Bone marrow smear: 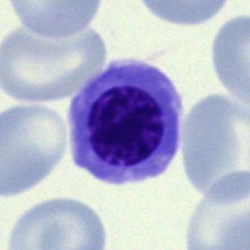Impression — nucleated red blood cell.